Bone marrow aspirate smear · brightfield, 40× oil-immersion objective
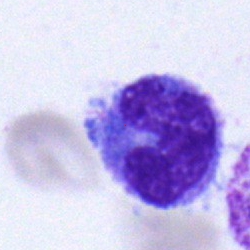

Specimen: bone marrow smear.
Classification: monocyte.
Lineage: myeloid.